Bone marrow smear; field centered on one cell
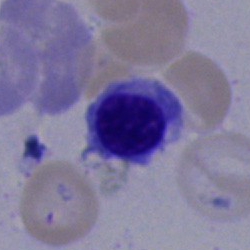
Specimen: bone marrow smear.
Cell: nucleated red blood cell.
Lineage: erythroid.